Bone marrow smear · single-cell crop:
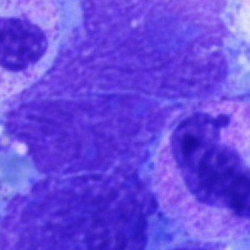
Specimen: bone marrow smear.
Classification: artifact.